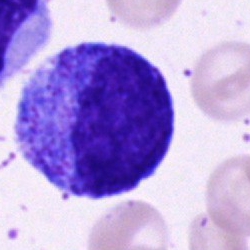 Morphology consistent with a progranulocyte.